Bone marrow smear
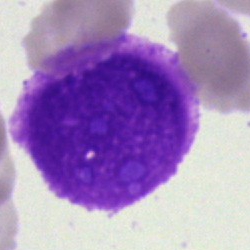 Morphological class: artifact.